Bone marrow aspirate smear; 40× oil immersion — 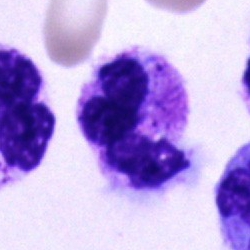
{"cell_type": "neutrophil (segmented)"}